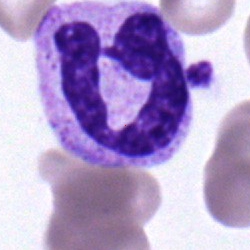

Cell at the center identified as a polymorphonuclear neutrophil.